Bone marrow aspirate smear; May-Grünwald-Giemsa/Pappenheim stain.
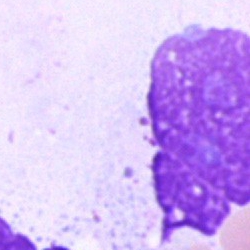This is an artefact.